Peripheral blood film; CellaVision DM96 digital cell image.
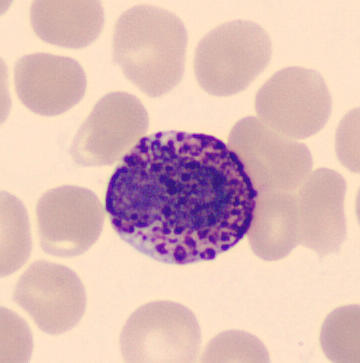Showing a basophilic granulocyte.